Field centered on one cell · bone marrow smear.
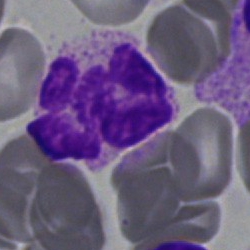 Morphology — segmented neutrophil.